Bone marrow aspirate smear · Pappenheim-stained: 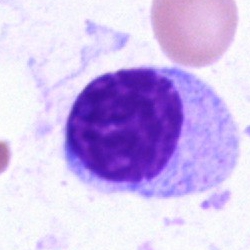
A plasmacyte.